400×400. Peripheral blood film. Romanowsky stain:
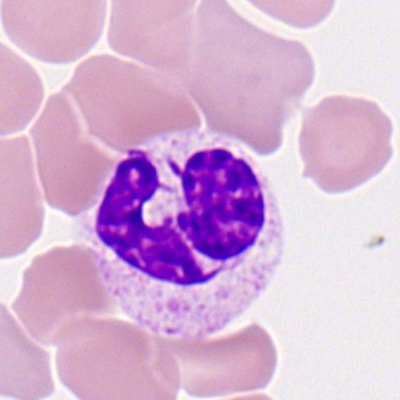 {"cell_type": "neutrophil (segmented)", "lineage": "myeloid"}